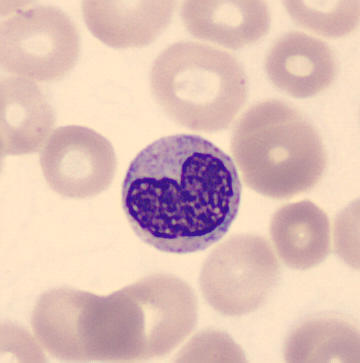 Q: Which cell type is shown here?
A: This is a metamyelocyte.

Peripheral blood smear.